Peripheral blood smear. Image size 400×400. Romanowsky-type stain:
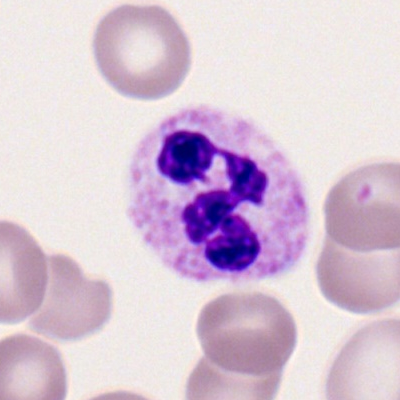
Specimen: peripheral blood smear.
Morphological class: segmented neutrophil.